Cropped around one cell; bone marrow smear: 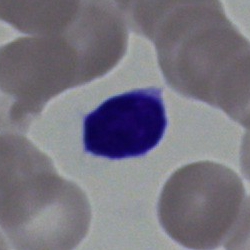Specimen: bone marrow aspirate smear.
Classification: lymphocyte.